Bone marrow smear
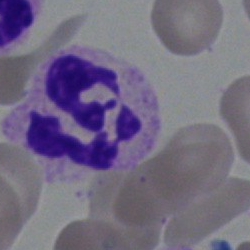

{"cell_type": "segmented neutrophil"}